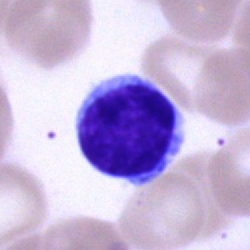Q: Identify the cell.
A: Lymphocyte.